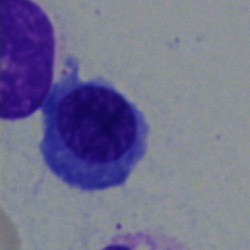Morphology → nucleated red cell.